250 by 250 pixels; bone marrow aspirate smear; 40× oil immersion.
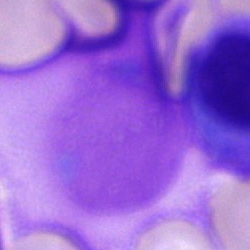

The morphological class is artifact.